Cell of interest centered in the field; Romanowsky-type stain; peripheral blood film: 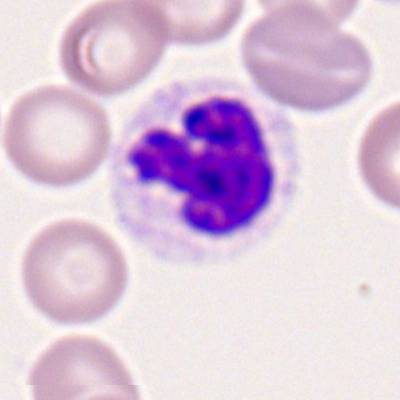Morphology — segmented neutrophil.